Bone marrow aspirate smear — 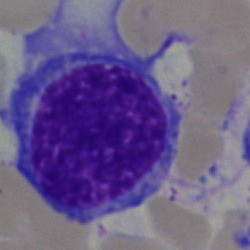

The cell is nucleated red blood cell.